May-Grünwald-Giemsa/Pappenheim stain · bone marrow smear.
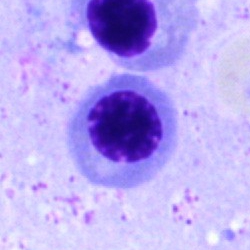
Q: Identify the cell.
A: Normoblast.